Bone marrow smear — 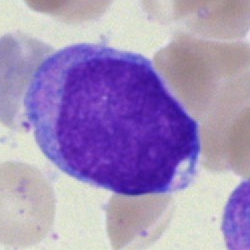
Specimen: bone marrow aspirate smear.
Morphological class: blast cell.